Bone marrow aspirate smear: 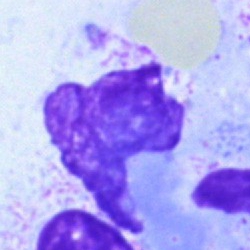
Q: What is shown here?
A: This is an artefact.